Bone marrow smear
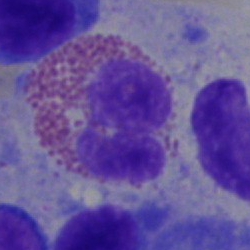
Classification — eosinophilic granulocyte.